Brightfield, 40× oil-immersion objective; bone marrow smear
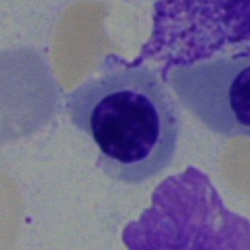

Specimen: bone marrow aspirate smear.
Cell type: nucleated red cell.
Lineage: erythroid.